Peripheral blood smear:
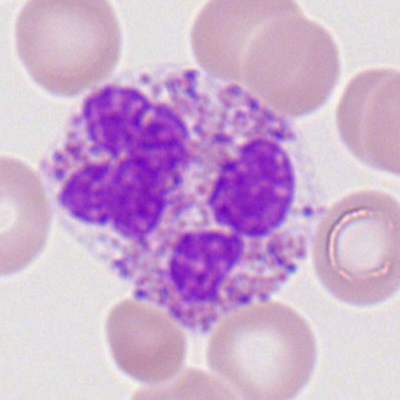 Q: Identify the cell.
A: Basophilic granulocyte.